Bone marrow aspirate smear — 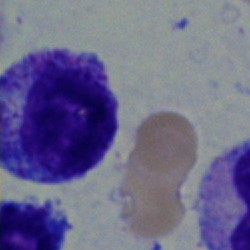A myelocyte.